Image size 250×250; cell of interest centered in the field; bone marrow smear — 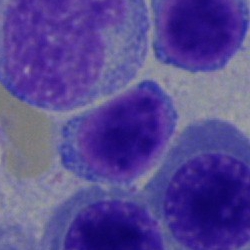
Impression → lymphocyte.